Field centered on one cell; 250×250; bone marrow aspirate smear
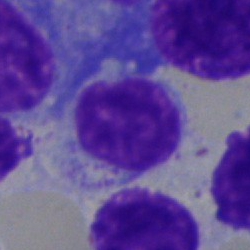 Specimen: bone marrow aspirate smear.
Morphological class: lymphocyte.
Lineage: lymphoid.